40× oil immersion; bone marrow aspirate smear
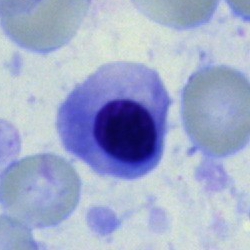 Morphology consistent with a nucleated red cell.